Bone marrow aspirate smear: 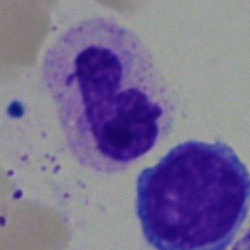 Impression → neutrophil (segmented).